Cropped around one cell · bone marrow smear.
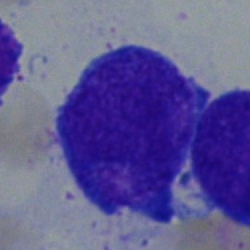

Showing a blast.